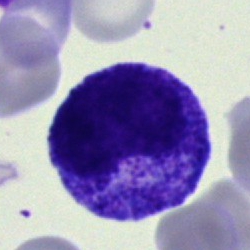Bone marrow aspirate smear, cell at the center — progranulocyte.